Bone marrow aspirate smear · image size 250×250 · MGG-stained.
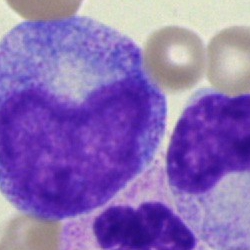

Showing a promyelocyte.